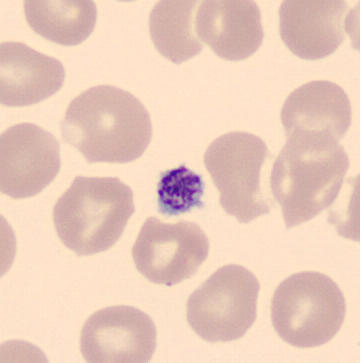 Preparation: Peripheral blood smear.
Showing a thrombocyte.